250×250 px. Bone marrow aspirate smear:
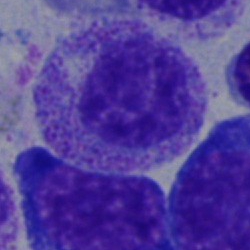

Impression — myelocyte.